Bone marrow smear; image size 250×250:
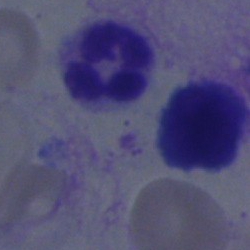

Cell — polymorphonuclear neutrophil.